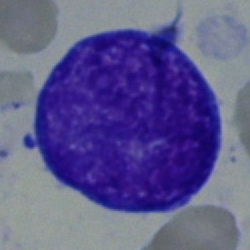Q: What cell is this?
A: Blast.